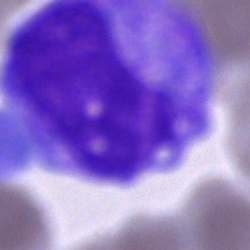

Cell type: progranulocyte.